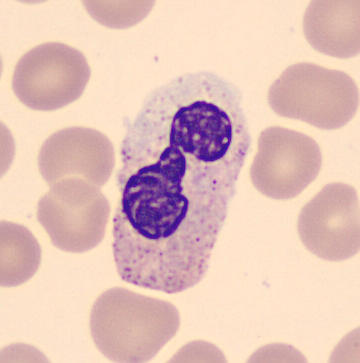

Cell = segmented neutrophil.

Acquisition: Peripheral blood film · May-Grünwald-Giemsa-stained.